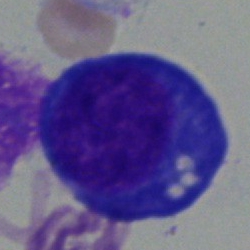Bone marrow aspirate smear, cell at the center — proerythroblast.